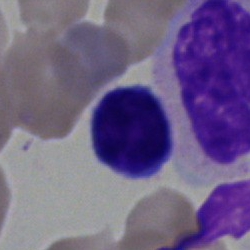 Showing a lymphocyte.